Bone marrow aspirate smear:
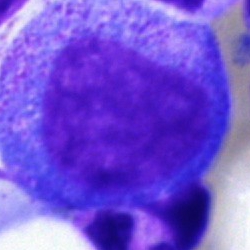
Showing a progranulocyte.